Bone marrow smear — 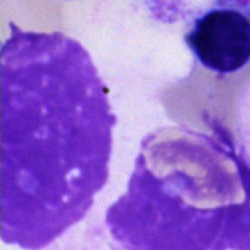 Q: What is shown here?
A: Artefact.